Bone marrow aspirate smear: 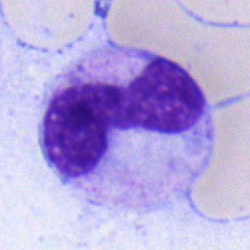 Specimen: bone marrow aspirate smear.
Cell type: band-form neutrophil.